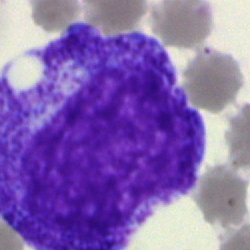

Cell at the center identified as a promyelocyte.